250 by 250 pixels · bone marrow aspirate smear — 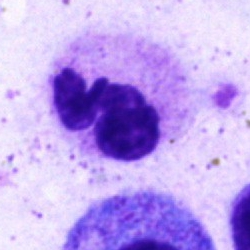

Segmented neutrophil.